Peripheral blood smear.
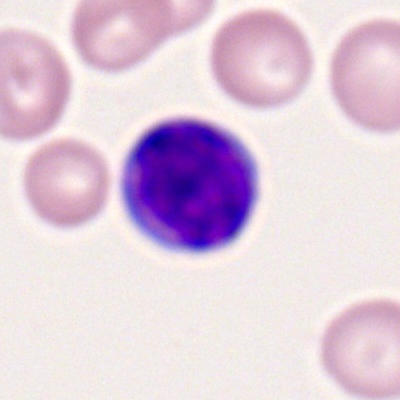
The morphological class is typical lymphocyte.